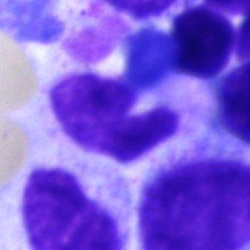
Cell at the center identified as an artefact.